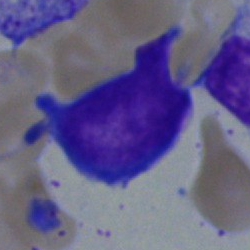The cell is blast.